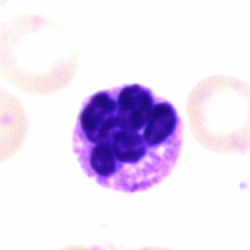 Q: Identify the cell.
A: This is a neutrophil (segmented).